Bone marrow smear: 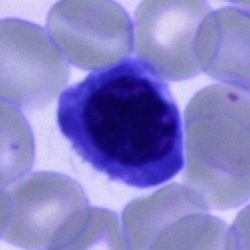 Showing a nucleated red blood cell.